Cell of interest centered in the field. Bone marrow smear
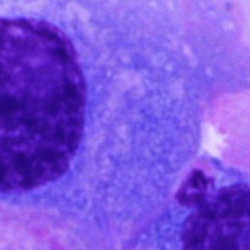

Classification — plasmacyte.